Bone marrow aspirate smear
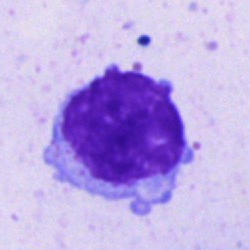

Showing a lymphocyte.